Cropped around one cell · bone marrow smear · May-Grünwald-Giemsa stain
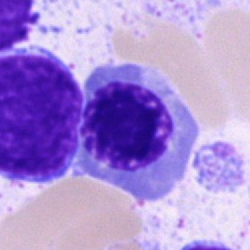
Specimen: bone marrow aspirate smear.
Morphological class: nucleated red blood cell.
Lineage: erythroid.